Peripheral blood film
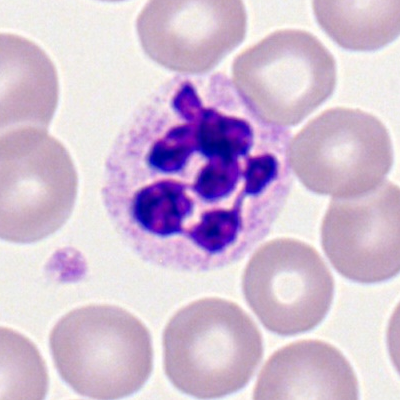

Morphology consistent with a neutrophil (segmented).